Image size 400×400 · peripheral blood film: 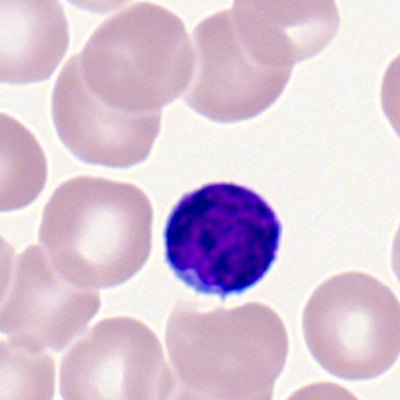

Specimen: peripheral blood smear.
Classification: typical lymphocyte.